Bone marrow aspirate smear
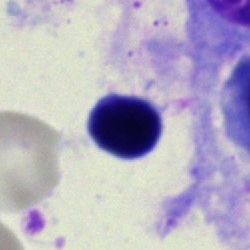Classification — artefact.